Bone marrow smear · MGG-stained · field centered on one cell — 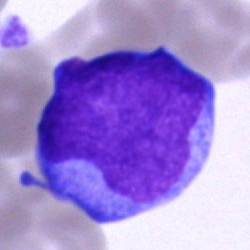

Specimen: bone marrow aspirate smear.
Classification: blast.